MGG-stained · cropped around one cell · bone marrow smear — 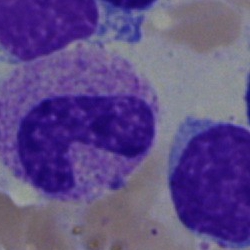
Cell — stab cell.